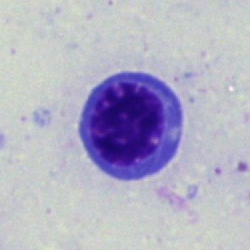 Q: What type of cell is this?
A: A normoblast.